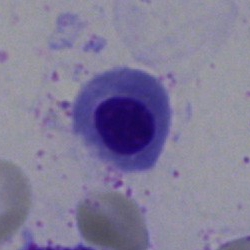Single-cell crop from a bone marrow smear: nucleated red blood cell.